Bone marrow smear
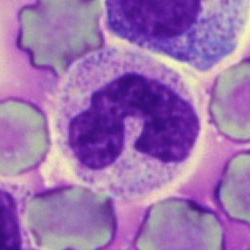

Band neutrophil.